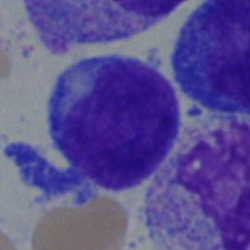Classification: blast.